Bone marrow aspirate smear:
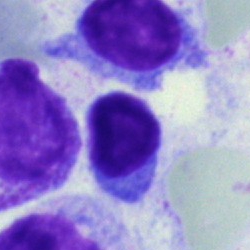

Q: Identify the cell.
A: This is a lymphocyte.